Bone marrow smear — 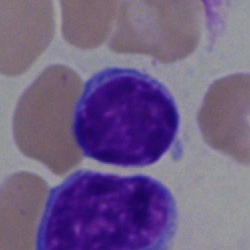
Lymphocyte.